Bone marrow smear
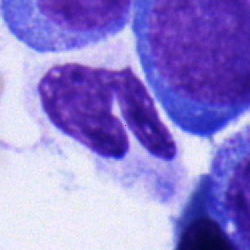 Q: What cell is this?
A: This is a stab cell.